Brightfield microscopy, 40× oil immersion. Bone marrow smear: 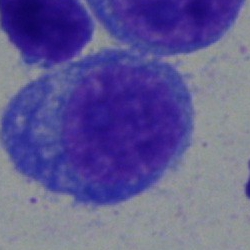 Cell = plasmacyte.